Bone marrow smear:
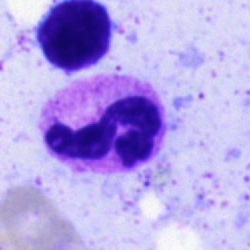 Impression — polymorphonuclear neutrophil.